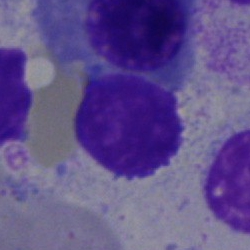 Cell at the center identified as a lymphocyte.